Peripheral blood smear — 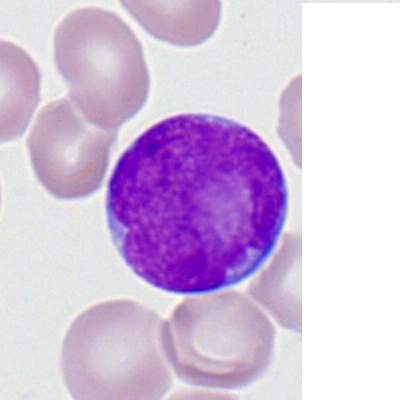
The cell shown is a myeloid blast.